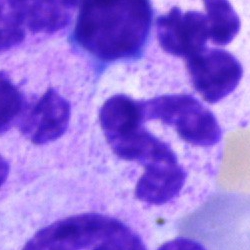 Bone marrow smear showing a polymorphonuclear neutrophil.